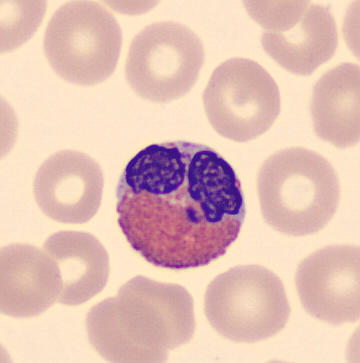

Morphology consistent with an eosinophil.